Romanowsky-stained · peripheral blood smear · 100× oil immersion, 14.14 px/µm — 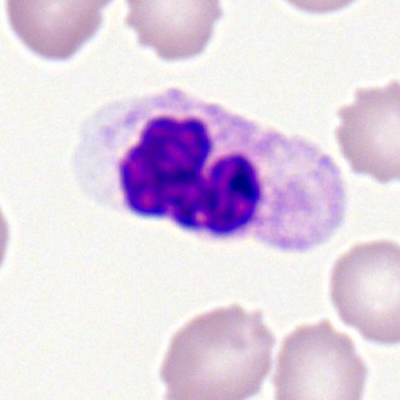
Q: Which cell type is shown here?
A: This is a polymorphonuclear neutrophil.